Bone marrow aspirate smear; brightfield microscopy, 40× oil immersion.
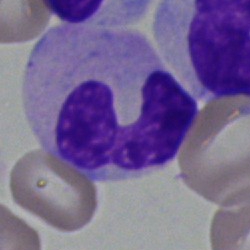

The cell shown is a polymorphonuclear neutrophil.